Cell of interest centered in the field; bone marrow aspirate smear; Pappenheim-stained:
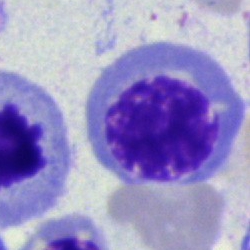Q: Identify the cell.
A: It is an erythroblast.